Bone marrow smear
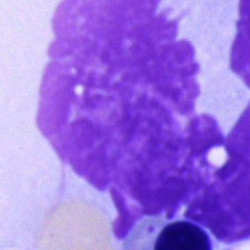
Classification = artifact.